Bone marrow smear.
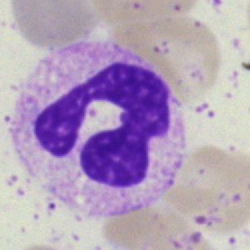 Specimen: bone marrow smear.
Morphological class: polymorphonuclear neutrophil.
Lineage: myeloid.